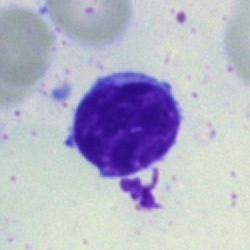Specimen: bone marrow aspirate smear.
Cell type: lymphocyte.